Image size 250×250 · bone marrow aspirate smear: 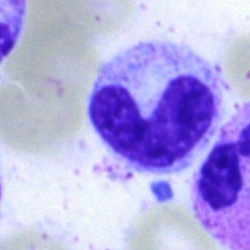The cell type is stab cell.